Bone marrow smear. MGG-stained:
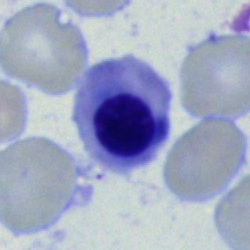

{"cell_type": "erythroblast", "lineage": "erythroid"}